Bone marrow aspirate smear:
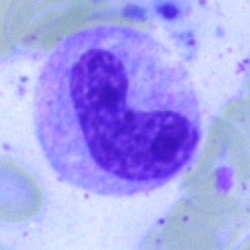 Showing a band neutrophil.